May-Grünwald-Giemsa/Pappenheim stain. Cropped around one cell. Bone marrow aspirate smear:
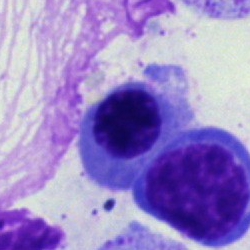{"cell_type": "erythroblast", "lineage": "erythroid"}